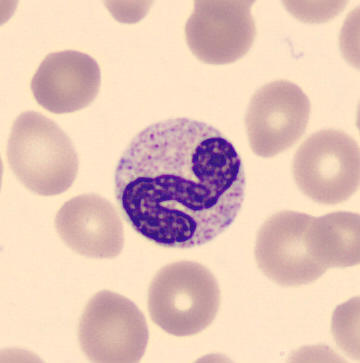Preparation: Peripheral blood smear. Morphological class: band neutrophil.